Bone marrow smear:
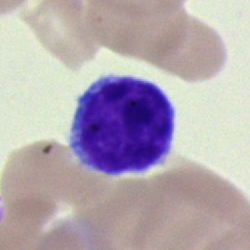
The morphological class is lymphocyte.